Peripheral blood smear:
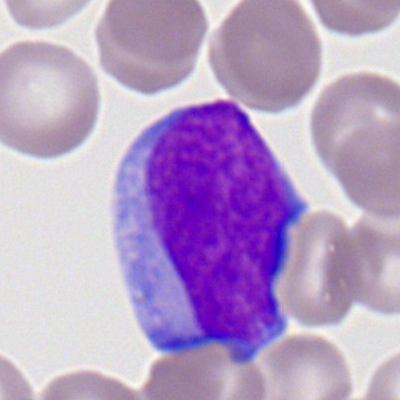 Morphological class — myeloblast.